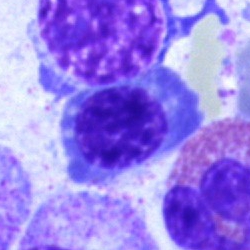{"cell_type": "nucleated red cell"}